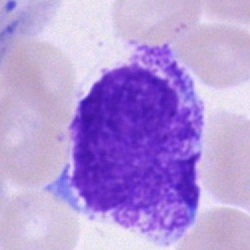An artefact on a bone marrow smear.